Bone marrow smear.
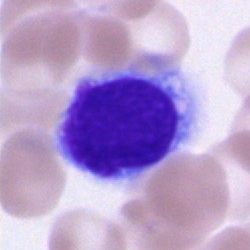 Q: What is shown here?
A: Unidentifiable cell.